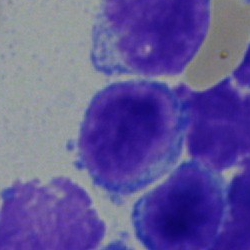

Cell = lymphocyte.